Bone marrow smear: 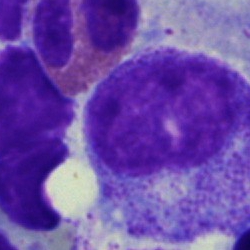 Morphology consistent with a promyelocyte.